May-Grünwald-Giemsa/Pappenheim stain; 40× objective, oil immersion; bone marrow smear — 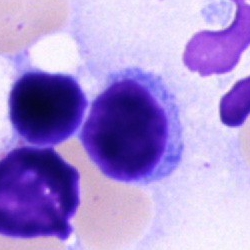

The cell type is lymphocyte.